Bone marrow smear: 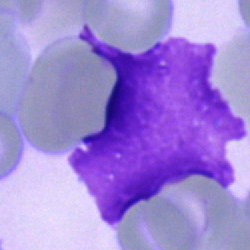
Artefact.